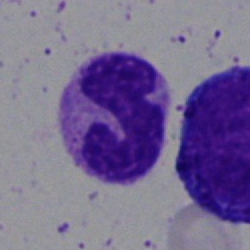Q: Which cell type is shown here?
A: It is a polymorphonuclear neutrophil.